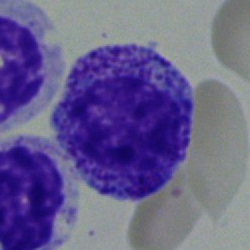
Single-cell crop from a bone marrow smear: myelocyte.